Bone marrow smear
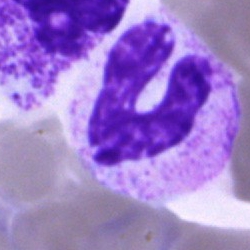

Showing a band neutrophil.